Bone marrow smear:
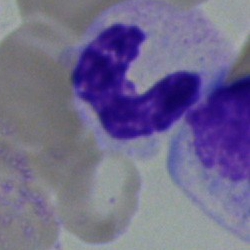

Specimen: bone marrow aspirate smear.
Cell type: neutrophil (segmented).
Lineage: myeloid.